May-Grünwald-Giemsa/Pappenheim stain · bone marrow smear · field centered on one cell — 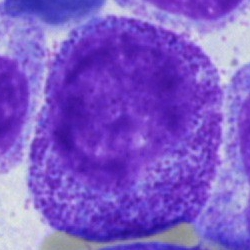

Morphology consistent with a promyelocyte.